Bone marrow smear — 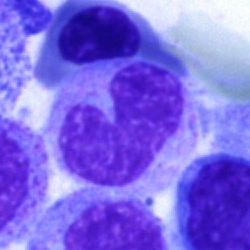
Q: Which cell type is shown here?
A: Band-form neutrophil.